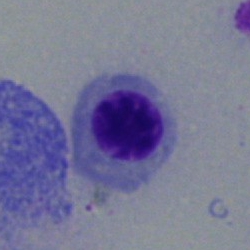 Cell — normoblast.